Bone marrow smear:
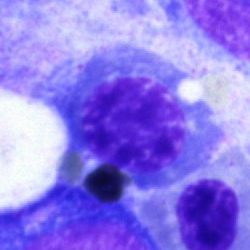Morphological class = nucleated red blood cell.